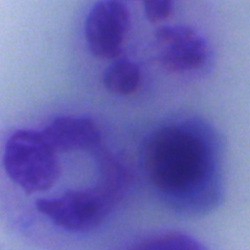

Q: What is shown here?
A: This is an artefact.